MGG-stained. Bone marrow aspirate smear.
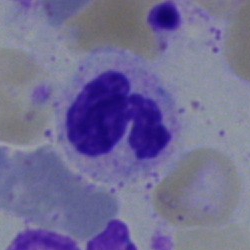The cell is segmented neutrophil.